Peripheral blood smear.
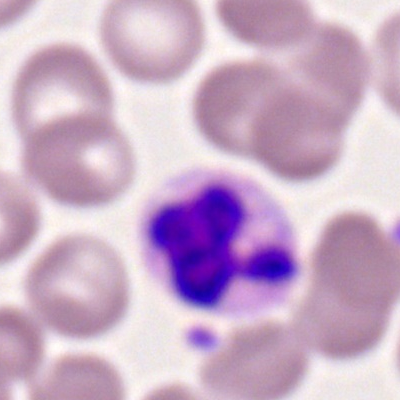
Q: What type of cell is this?
A: A neutrophil (segmented).